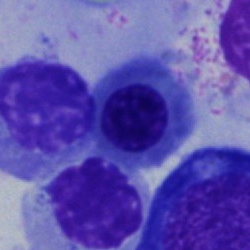
Cell = erythroblast.